Bone marrow smear · 250 by 250 pixels · May-Grünwald-Giemsa/Pappenheim stain — 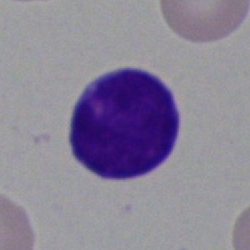

Q: Which cell type is shown here?
A: This is a blast.